Bone marrow smear · May-Grünwald-Giemsa/Pappenheim stain · 250 by 250 pixels.
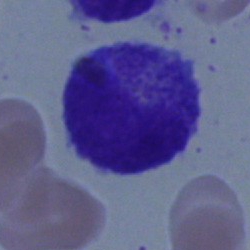

Morphological class — myelocyte.